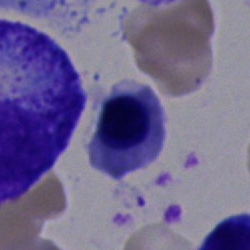

Cell: nucleated red blood cell.